Bone marrow aspirate smear; May-Grünwald-Giemsa stain.
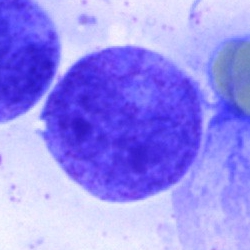

Morphology → promyelocyte.